Peripheral blood smear
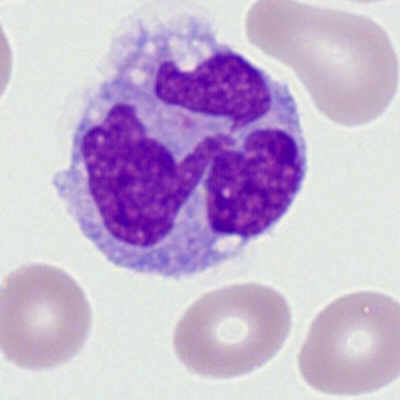Specimen: peripheral blood smear.
Cell: monocyte.
Lineage: myeloid.